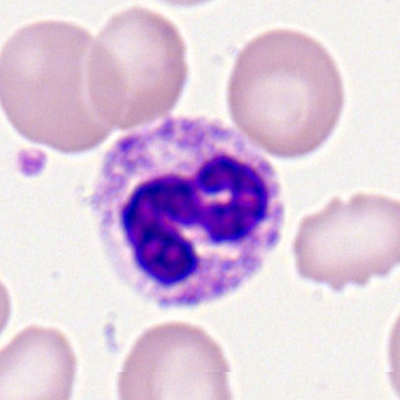Peripheral blood smear showing a polymorphonuclear neutrophil.